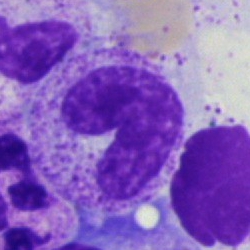 Classification — band-form neutrophil.